Bone marrow smear — 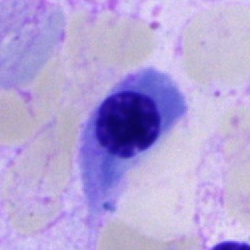 {"cell_type": "normoblast"}